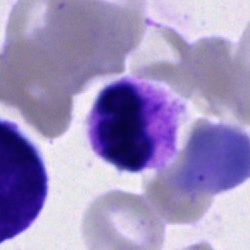
Morphology consistent with a segmented neutrophil.